Peripheral blood smear; field centered on one cell: 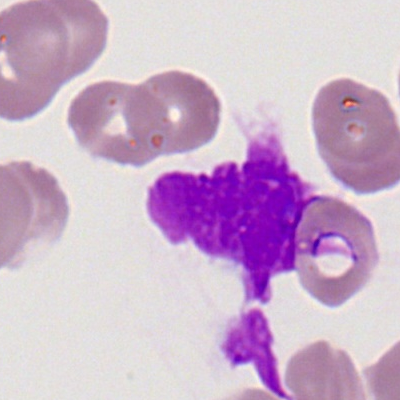 Classification = smudge cell.